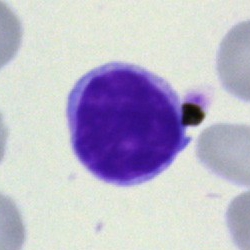

Specimen: bone marrow aspirate smear.
Classification: lymphocyte.
Lineage: lymphoid.